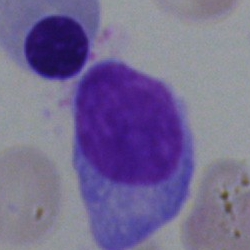

Impression — plasmacyte.